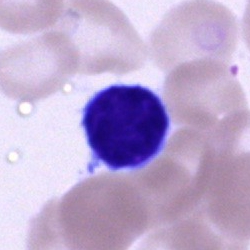Lymphocyte.